Bone marrow aspirate smear. 250×250 px. May-Grünwald-Giemsa/Pappenheim stain.
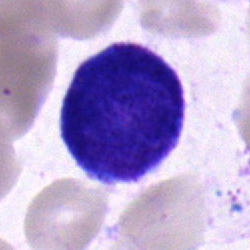 Blast.